Bone marrow smear: 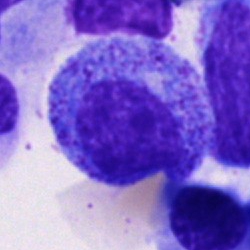

Specimen: bone marrow smear.
Cell: progranulocyte.